MGG-stained · bone marrow smear — 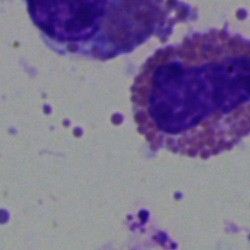 Cell type — eosinophilic granulocyte.